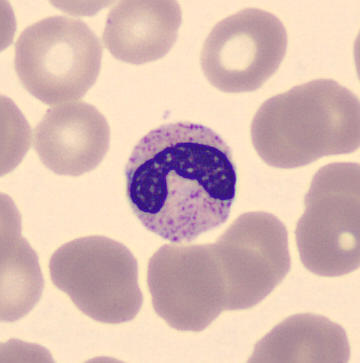

Image: MGG-stained; peripheral blood film.
Q: Which cell type is shown here?
A: A band-form neutrophil.